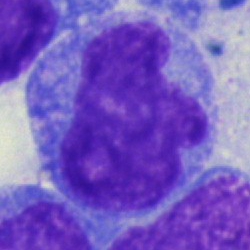Q: What cell is this?
A: It is a monocyte.